Bone marrow smear: 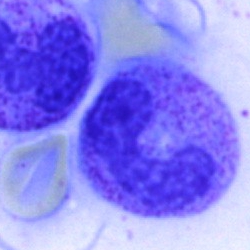
Impression → neutrophil (band).